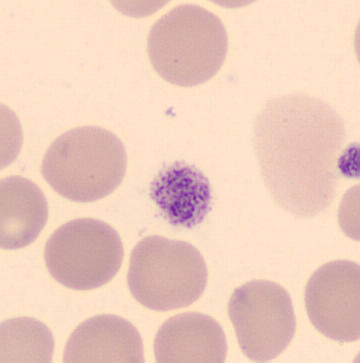Preparation: Peripheral blood smear.
Morphology consistent with a thrombocyte.